Single-cell crop. Bone marrow aspirate smear
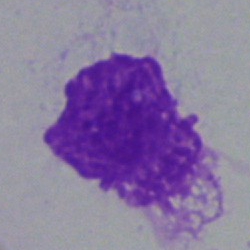
Artifact.